Bone marrow aspirate smear: 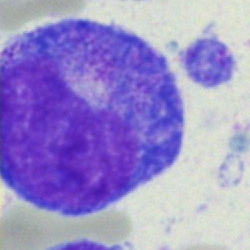 Specimen: bone marrow smear.
Cell type: progranulocyte.